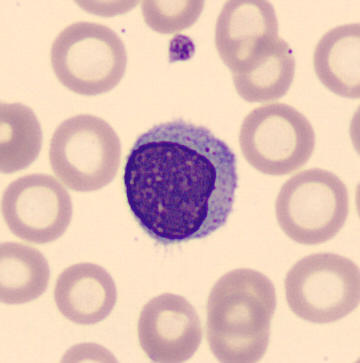

Specimen: peripheral blood film.
Morphological class: lymphocyte.
Lineage: lymphoid.